Bone marrow smear
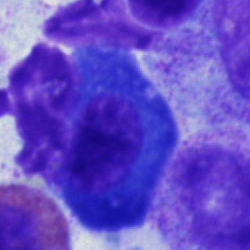 Specimen: bone marrow aspirate smear.
Cell: plasma cell.
Lineage: lymphoid.